Bone marrow aspirate smear: 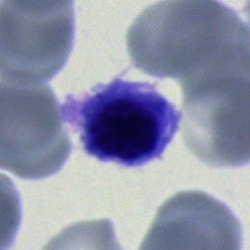
This is a nucleated red cell.